Bone marrow aspirate smear:
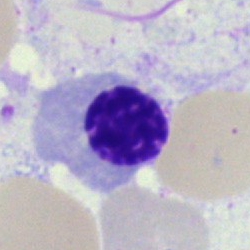The morphological class is nucleated red blood cell.